Bone marrow aspirate smear. 250×250 px. MGG-stained: 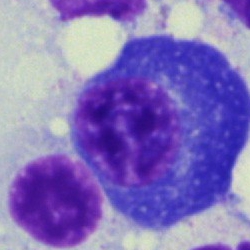Cell type — plasma cell.